Bone marrow aspirate smear.
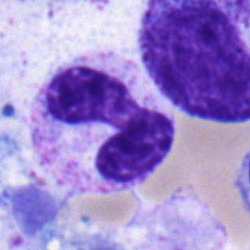 Neutrophil (band).